Bone marrow smear
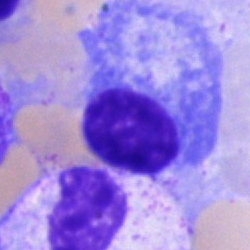

Plasmacyte.